Bone marrow smear
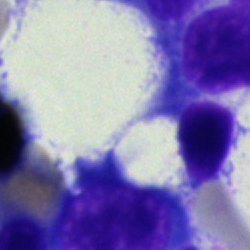The cell is artifact.